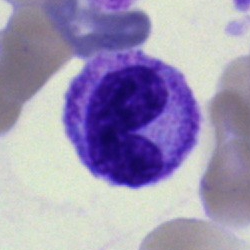

Impression — neutrophil (band).